100× oil immersion · cropped around one cell · peripheral blood smear
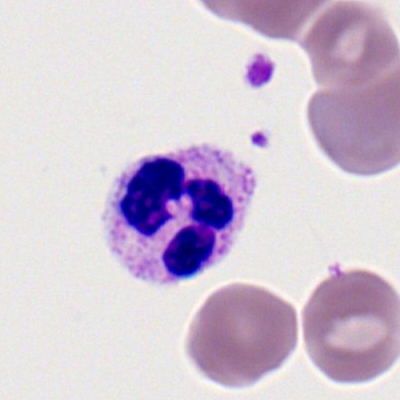

Specimen: peripheral blood film.
Cell type: segmented neutrophil.
Lineage: myeloid.